Peripheral blood smear.
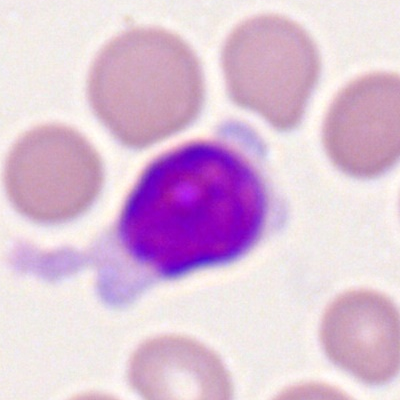

Q: What type of cell is this?
A: Lymphocyte.